250×250 px; bone marrow aspirate smear — 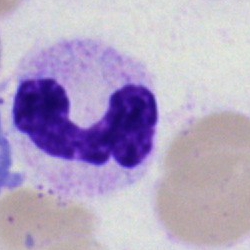 Q: Identify the cell.
A: Polymorphonuclear neutrophil.